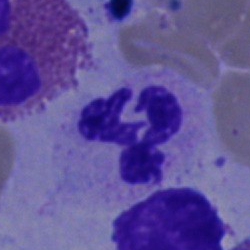 Cell at the center identified as a neutrophil (segmented).